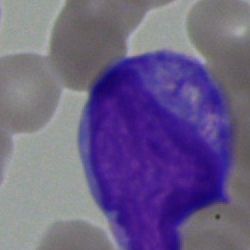
Specimen: bone marrow smear.
Classification: blast.